Peripheral blood smear — 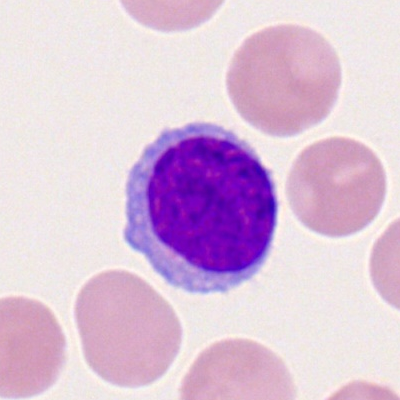 The cell is lymphocyte.